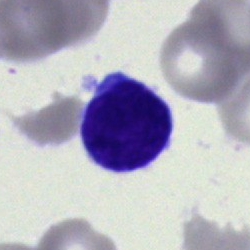
A blast cell.